Bone marrow aspirate smear — 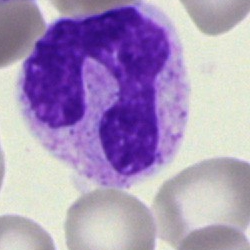 Q: What is the morphological classification of this cell?
A: This is a monocyte.